Bone marrow smear
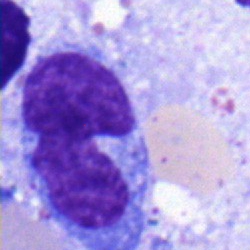
Q: Identify the cell.
A: This is a monocyte.